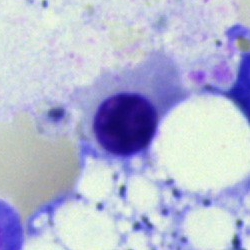

Impression → erythroblast.